Bone marrow smear — 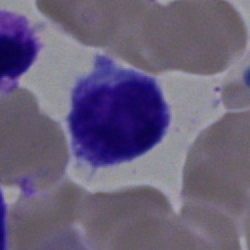
This is a lymphocyte.